Bone marrow aspirate smear: 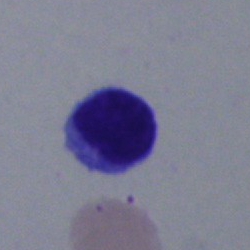
Lymphocyte.